Cell of interest centered in the field. Bone marrow aspirate smear.
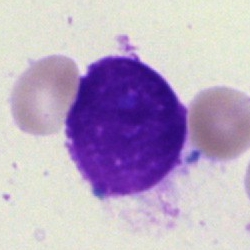 Morphological class — artefact.